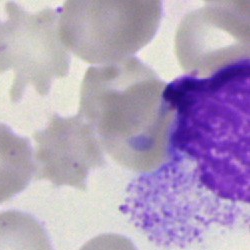

{"cell_type": "unidentifiable cell"}